Image size 250×250 · bone marrow aspirate smear:
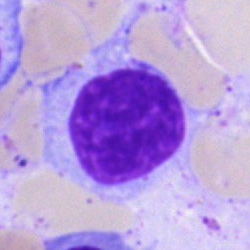 Q: Which cell type is shown here?
A: It is a lymphocyte.